Bone marrow smear
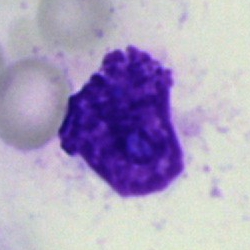Showing an artifact.